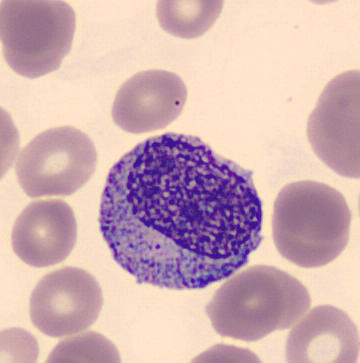
Classification: myelocyte.